Bone marrow smear
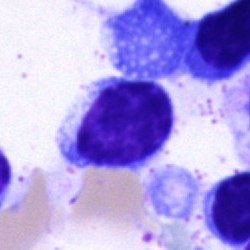

Lymphocyte.